Field centered on one cell; MGG-stained; bone marrow aspirate smear — 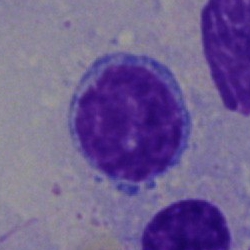Lymphocyte.